400×400 px. Romanowsky-stained. Peripheral blood smear:
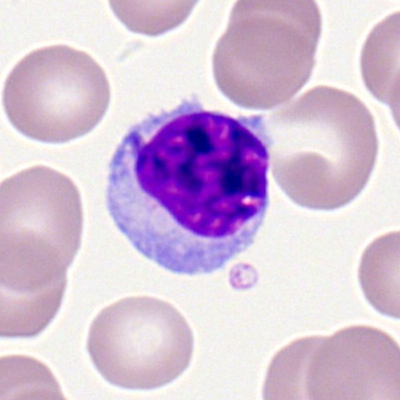

{"cell_type": "lymphocyte", "lineage": "lymphoid"}